Bone marrow aspirate smear.
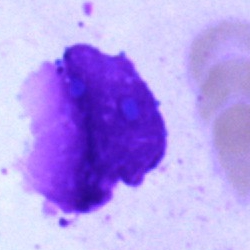
The cell is artifact.